Bone marrow smear — 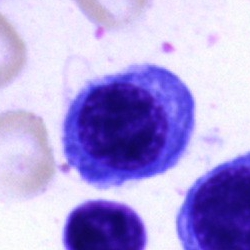
Cell — normoblast.